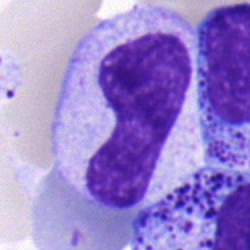 Single-cell crop from a bone marrow smear: metamyelocyte.